Pappenheim-stained; bone marrow aspirate smear: 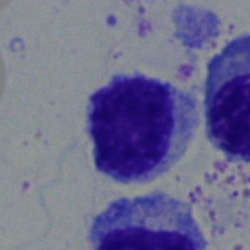

This is a lymphocyte.